Peripheral blood smear
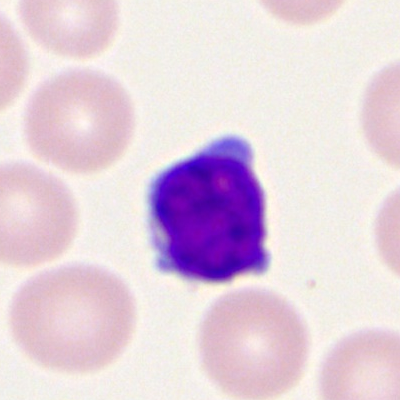Typical lymphocyte.